Bone marrow smear; single-cell crop.
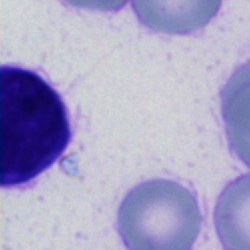
The classification is cell not matching the other categories.